Bone marrow aspirate smear
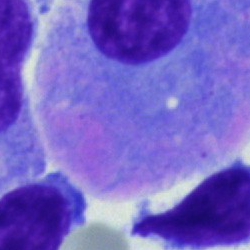

Plasma cell.